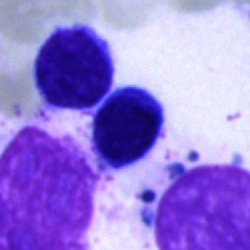
Cell = artifact.